Brightfield, 40× oil-immersion objective · cell of interest centered in the field · bone marrow aspirate smear — 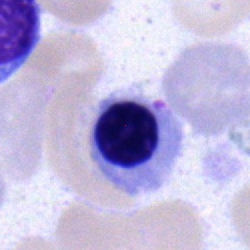
The morphological class is nucleated red cell.